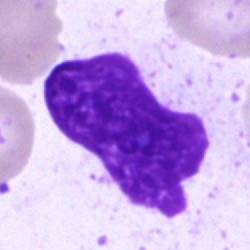

The cell shown is an artefact.